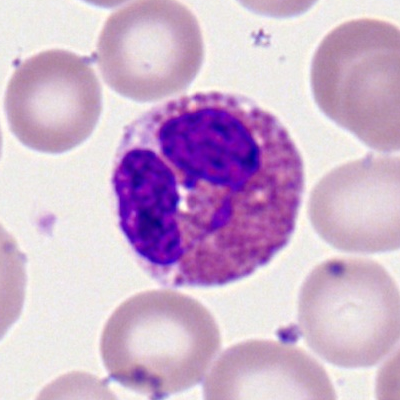
Classification: eosinophil.